Bone marrow aspirate smear — 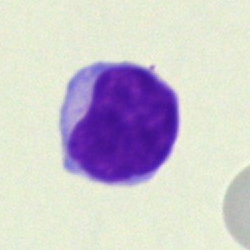

Morphological class — lymphocyte.